Bone marrow aspirate smear — 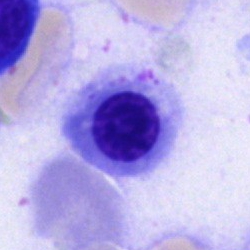
This is a nucleated red blood cell.